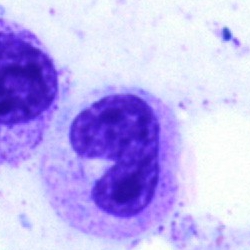Morphology consistent with a band-form neutrophil.